Bone marrow smear
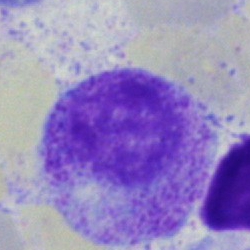 Cell at the center identified as a myelocyte.